Bone marrow aspirate smear
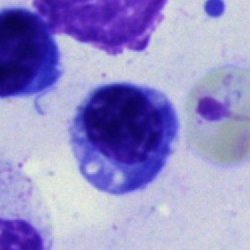

Nucleated red blood cell.